Bone marrow smear
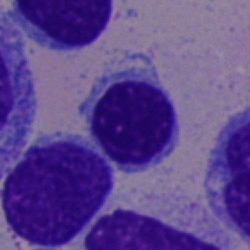Morphology → lymphocyte.